Bone marrow smear.
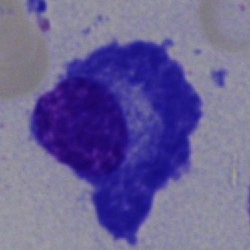 The cell shown is a plasmacyte.